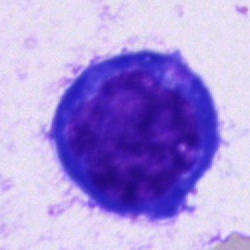
The classification is pronormoblast.